Bone marrow aspirate smear.
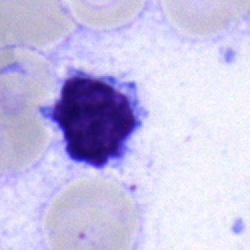

Q: What is shown here?
A: It is a lymphocyte.